Bone marrow aspirate smear: 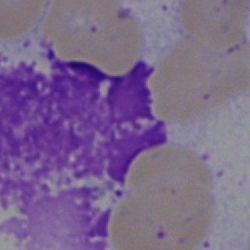Cell at the center identified as an artifact.